Bone marrow smear. Cell of interest centered in the field: 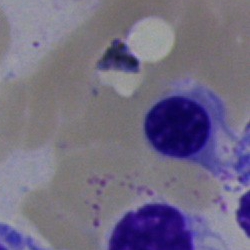 Cell at the center identified as an erythroblast.